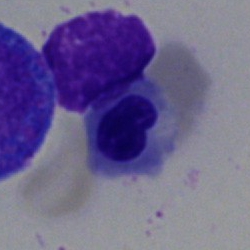
{"cell_type": "erythroblast", "lineage": "erythroid"}